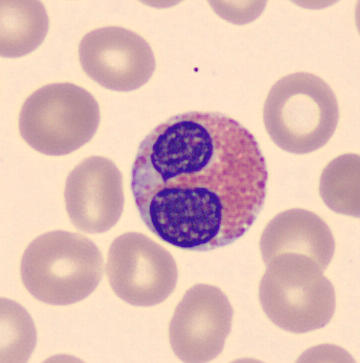

Morphology → eosinophil. Preparation: Peripheral blood film.